Bone marrow aspirate smear · Pappenheim-stained — 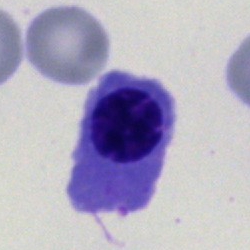 Q: Identify the cell.
A: A nucleated red blood cell.